May-Grünwald-Giemsa/Pappenheim stain; 250 by 250 pixels; bone marrow aspirate smear: 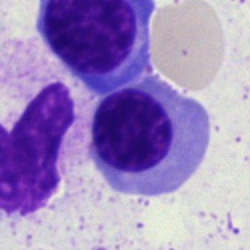 Q: What type of cell is this?
A: Nucleated red blood cell.